Bone marrow smear.
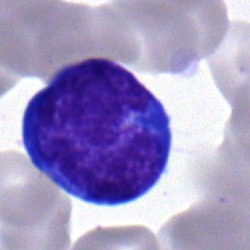

Q: Identify the cell.
A: This is a proerythroblast.